250×250 · brightfield microscopy, 40× oil immersion · bone marrow smear.
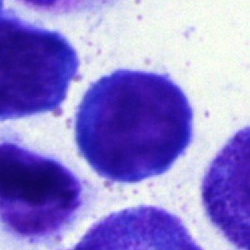Q: Which cell type is shown here?
A: Pronormoblast.